Peripheral blood film:
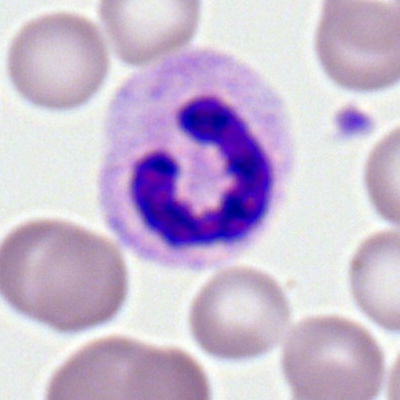

Showing a band-form neutrophil.